Brightfield microscopy, 40× oil immersion · bone marrow smear.
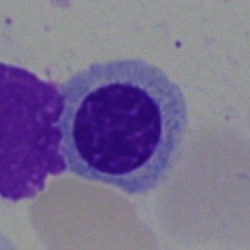

Morphology — erythroblast.